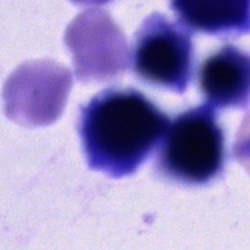

Impression → unidentifiable cell.